May-Grünwald-Giemsa stain. Bone marrow aspirate smear. Brightfield, 40× oil-immersion objective:
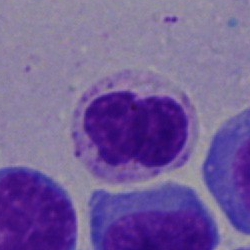Cell type: segmented neutrophil.